Bone marrow smear.
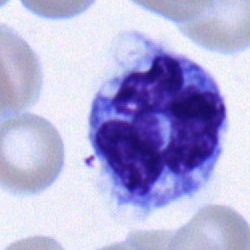Q: What cell is this?
A: It is a monocyte.